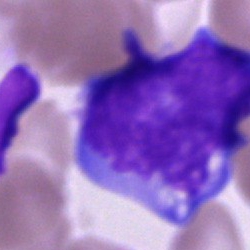Cell at the center identified as a blast.